Single-cell crop · bone marrow smear · MGG-stained — 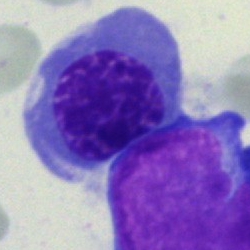

Morphology → erythroblast.